MGG-stained; bone marrow smear: 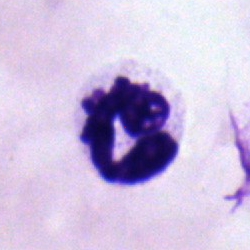 The cell shown is a segmented neutrophil.